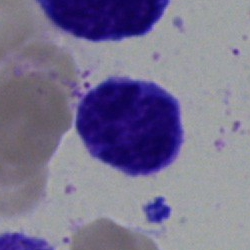 Bone marrow smear showing a lymphocyte.